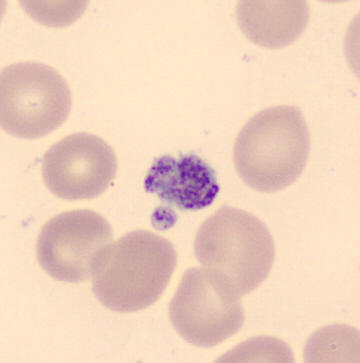 Cell type: platelet.

Acquisition: 360 by 363 pixels · peripheral blood film.